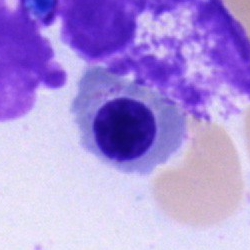

This is a nucleated red blood cell.